Bone marrow smear
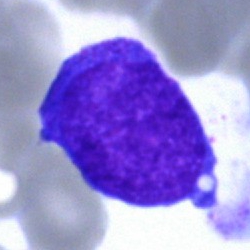
Q: What cell is this?
A: Blast.